Bone marrow smear. Single-cell crop. Brightfield, 40× oil-immersion objective
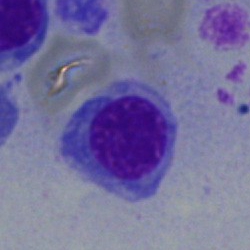Erythroblast.